Bone marrow smear; MGG-stained: 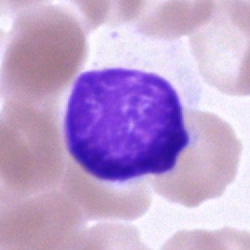 Cell — artifact.